May-Grünwald-Giemsa stain · bone marrow smear · 40× objective, oil immersion — 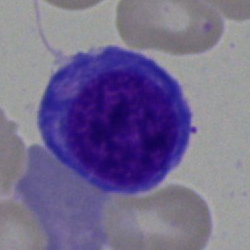 Specimen: bone marrow aspirate smear.
Classification: nucleated red blood cell.
Lineage: erythroid.